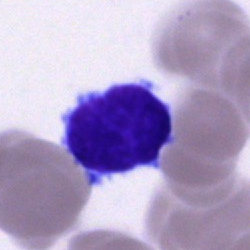

Single-cell crop from a bone marrow smear: lymphocyte.